Bone marrow aspirate smear; cell of interest centered in the field:
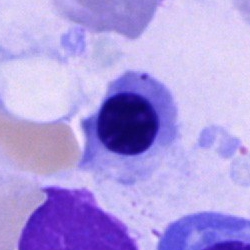Showing a nucleated red blood cell.